Bone marrow smear.
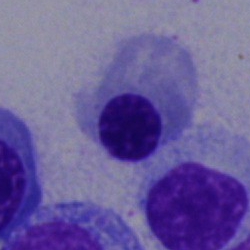
Specimen: bone marrow smear.
Cell: normoblast.
Lineage: erythroid.